Pappenheim-stained. Bone marrow aspirate smear:
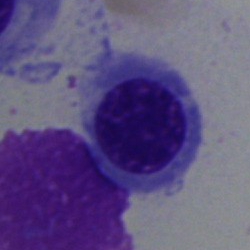
A nucleated red blood cell.